Bone marrow aspirate smear. MGG-stained.
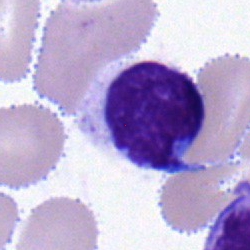Cell at the center identified as a lymphocyte.